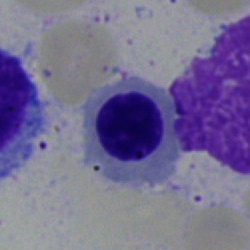

Specimen: bone marrow aspirate smear.
Cell type: erythroblast.
Lineage: erythroid.